Bone marrow aspirate smear
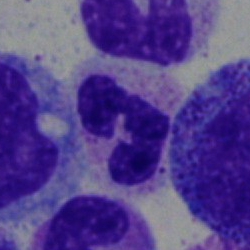
This is a neutrophil (segmented).